Bone marrow smear · 40× oil immersion · 250 by 250 pixels.
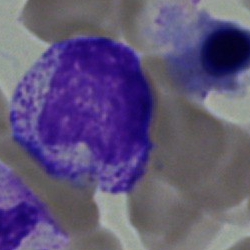Classification = myelocyte.